Bone marrow aspirate smear · 40× objective, oil immersion · May-Grünwald-Giemsa stain
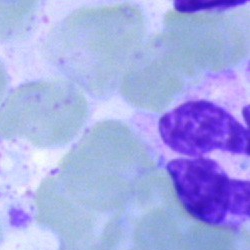 Morphological class = artefact.